250 by 250 pixels · May-Grünwald-Giemsa/Pappenheim stain · bone marrow aspirate smear: 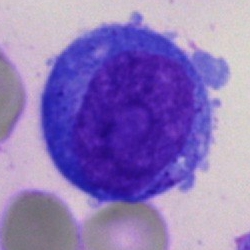
Q: What is the morphological classification of this cell?
A: A blast.